Bone marrow aspirate smear:
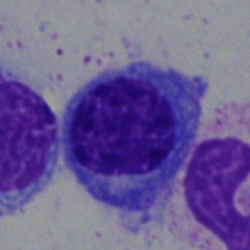

Cell — plasmacyte.